Bone marrow smear · image size 250×250: 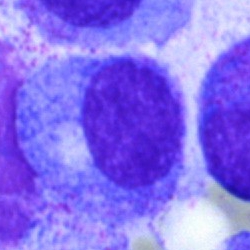

Showing a promyelocyte.